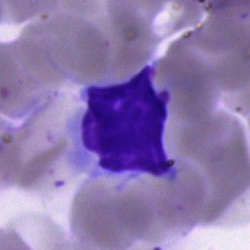

Q: What is shown here?
A: It is an artefact.